Brightfield, 40× oil-immersion objective · bone marrow smear — 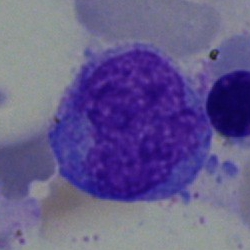
Specimen: bone marrow smear.
Cell type: monocyte.